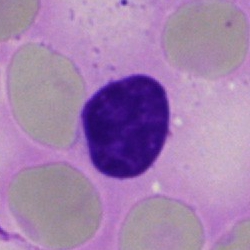 Q: What is shown here?
A: An artefact.